Bone marrow aspirate smear
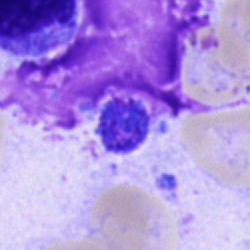
This is an artefact.